Romanowsky stain · peripheral blood film: 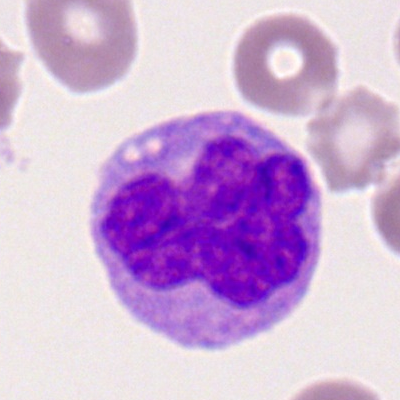 The cell shown is a monocyte.